Bone marrow aspirate smear — 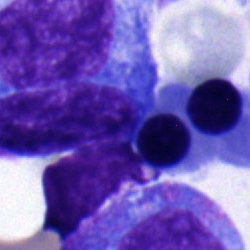 Blast cell.